MGG-stained; bone marrow aspirate smear: 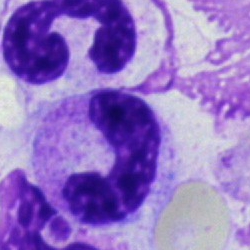

Morphological class — stab cell.